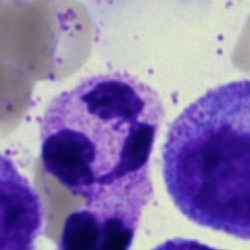
The morphological class is neutrophil (segmented).